Bone marrow aspirate smear; brightfield microscopy, 40× oil immersion: 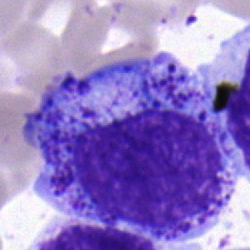 Specimen: bone marrow smear.
Cell type: myelocyte.
Lineage: myeloid.